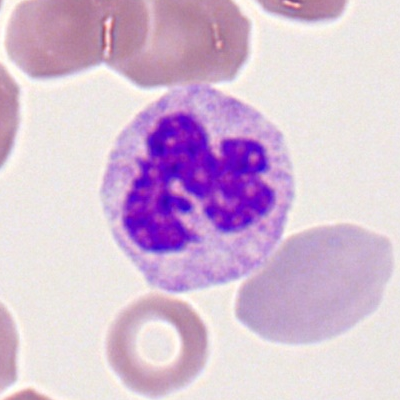

Morphology → neutrophil (segmented).